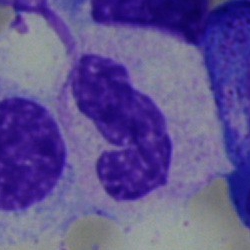
Bone marrow aspirate smear, cell at the center — band neutrophil.